Cropped around one cell · May-Grünwald-Giemsa stain · bone marrow smear — 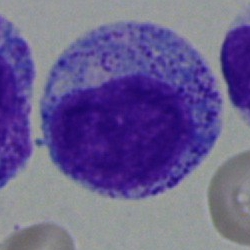

Cell type — promyelocyte.